Bone marrow smear:
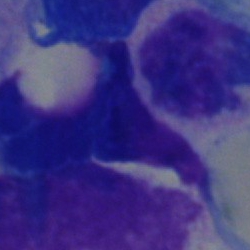 Impression → artifact.